Bone marrow smear:
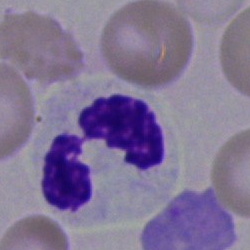 Morphology consistent with a polymorphonuclear neutrophil.